Bone marrow aspirate smear · 250 by 250 pixels: 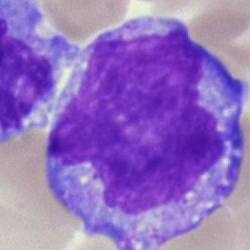

A monocyte.